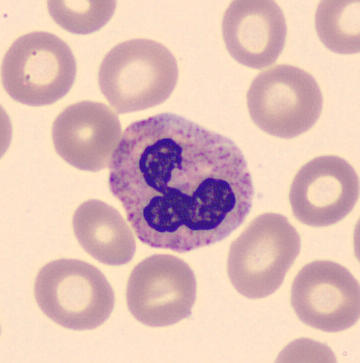

Impression — polymorphonuclear neutrophil.